MGG-stained. Bone marrow aspirate smear: 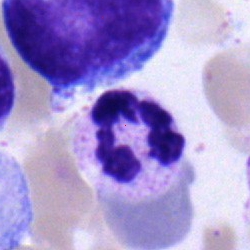

Specimen: bone marrow aspirate smear.
Morphological class: neutrophil (segmented).
Lineage: myeloid.